Single-cell crop. Bone marrow smear — 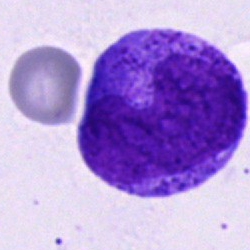

Morphological class = progranulocyte.